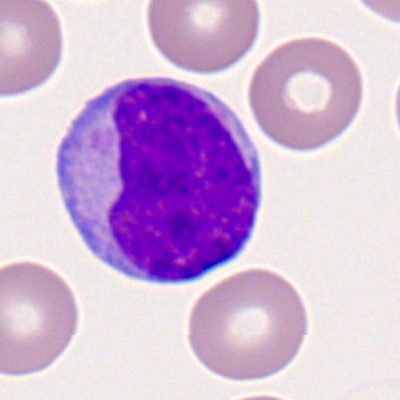The cell type is myeloblast.